Bone marrow smear — 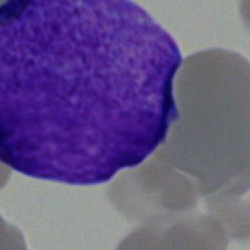The cell shown is a blast.